Bone marrow smear · 250×250
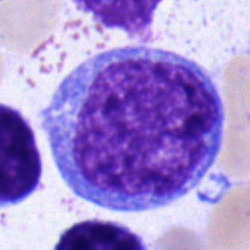

Morphology → progranulocyte.